Bone marrow smear:
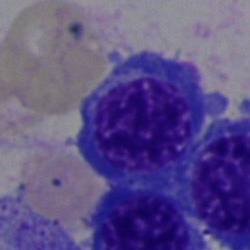
Specimen: bone marrow smear.
Cell: erythroblast.
Lineage: erythroid.